Bone marrow smear.
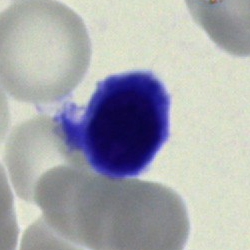
Morphology — lymphocyte.